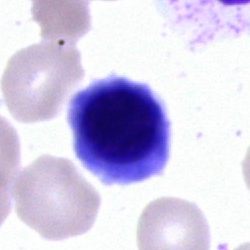 Morphology → normoblast.